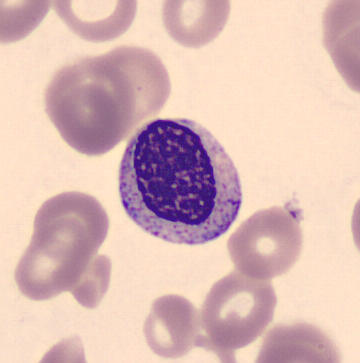
Q: What is the morphological classification of this cell?
A: Myelocyte.